250×250 px; MGG-stained; bone marrow smear: 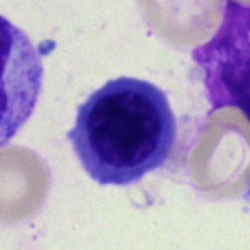

Specimen: bone marrow aspirate smear.
Classification: erythroblast.